Image size 250×250. Bone marrow smear:
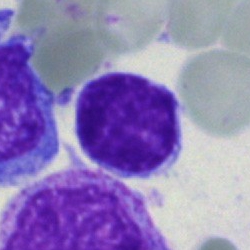 The cell shown is a lymphocyte.